Bone marrow smear; cell of interest centered in the field.
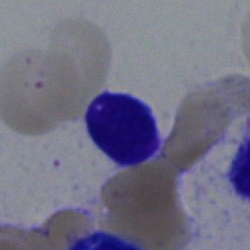Q: What is the morphological classification of this cell?
A: Lymphocyte.